Bone marrow smear; Pappenheim-stained — 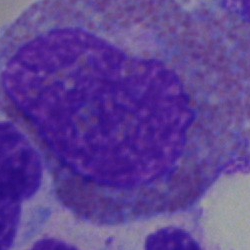
The cell shown is an eosinophilic granulocyte.